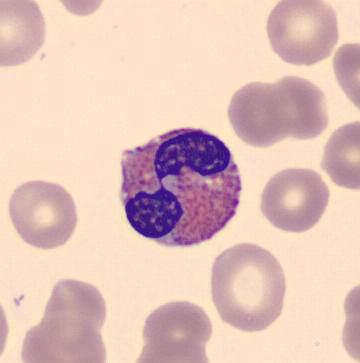
Q: What is shown here?
A: An eosinophilic granulocyte.